Cropped around one cell; bone marrow smear; 250×250
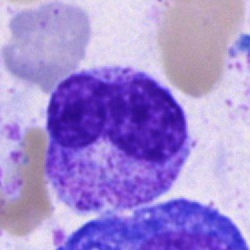
Metamyelocyte.